Bone marrow smear
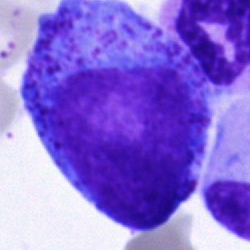
Morphology — promyelocyte.